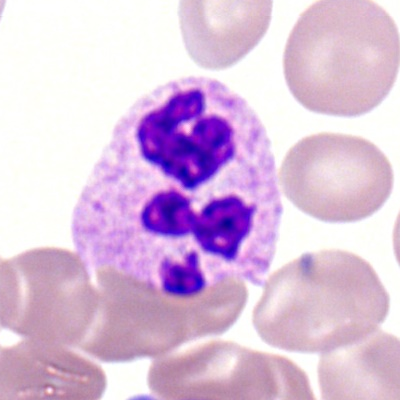 Q: What cell is this?
A: It is a segmented neutrophil.